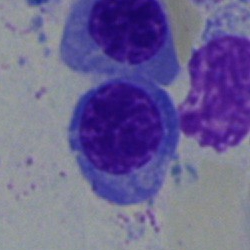

Cell type — nucleated red cell.